MGG-stained · 250×250 · bone marrow aspirate smear:
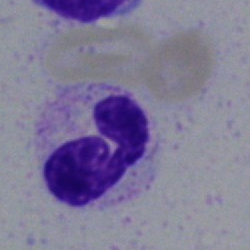

Q: What is shown here?
A: It is a segmented neutrophil.